Bone marrow aspirate smear
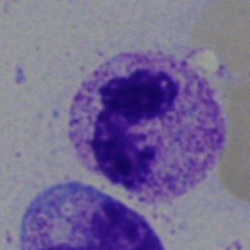
Q: Which cell type is shown here?
A: It is a segmented neutrophil.